Brightfield microscopy, 40× oil immersion. Bone marrow aspirate smear — 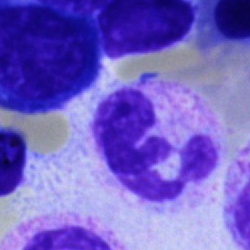

Classification — neutrophil (segmented).